Bone marrow aspirate smear
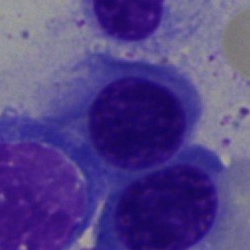 Cell: normoblast.